250 by 250 pixels. Bone marrow smear. Cell of interest centered in the field.
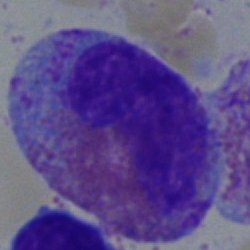Classification: eosinophil.